Bone marrow smear
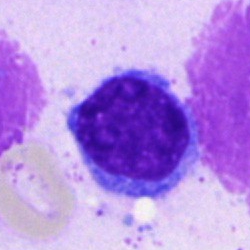
Cell — lymphocyte.